Bone marrow smear — 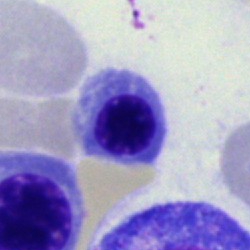An erythroblast.